Bone marrow aspirate smear
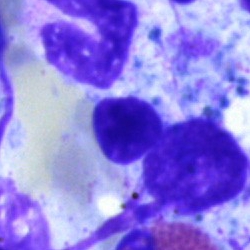
Showing an artefact.